250 by 250 pixels · May-Grünwald-Giemsa stain · bone marrow smear: 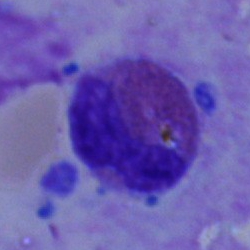
Eosinophilic granulocyte.